Bone marrow smear — 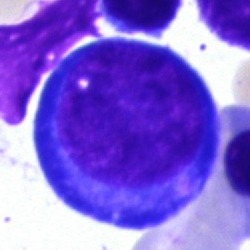
The cell shown is a proerythroblast.